Bone marrow smear. Pappenheim-stained. Cell of interest centered in the field — 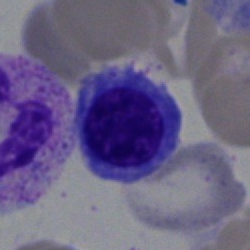
This is an erythroblast.